Bone marrow smear · field centered on one cell · brightfield, 40× oil-immersion objective: 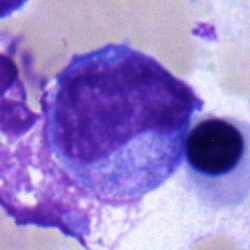{"cell_type": "progranulocyte", "lineage": "myeloid"}